Bone marrow aspirate smear — 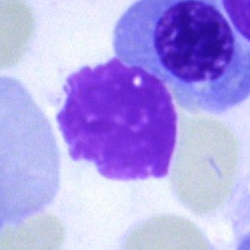 Impression — artifact.